MGG-stained · bone marrow aspirate smear: 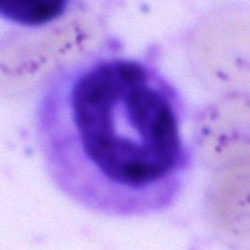
Q: What type of cell is this?
A: It is a neutrophil (segmented).